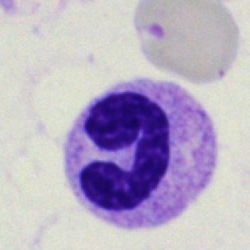 Morphology consistent with a segmented neutrophil.